Bone marrow aspirate smear · cell of interest centered in the field.
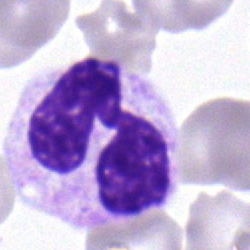 A segmented neutrophil.